Pappenheim-stained; brightfield microscopy, 40× oil immersion; bone marrow aspirate smear
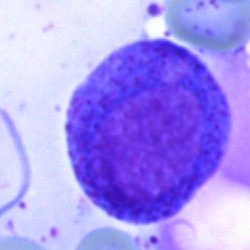This is a promyelocyte.